Bone marrow smear
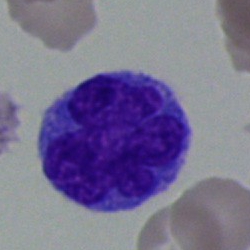Morphology consistent with a monocyte.